Bone marrow smear.
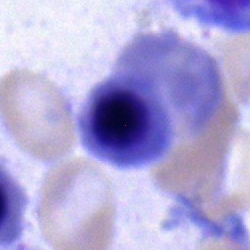
Morphological class = normoblast.